Peripheral blood smear.
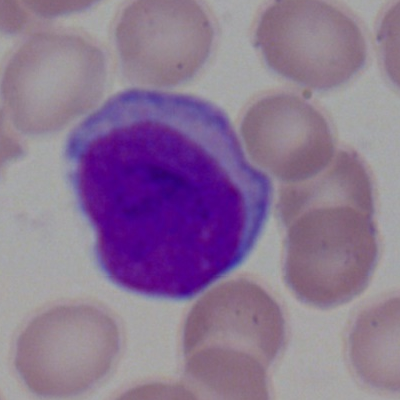
Q: What cell is this?
A: It is a myeloid blast.